40× oil immersion · bone marrow aspirate smear: 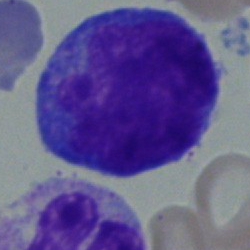A promyelocyte.